Bone marrow aspirate smear. 250×250 px:
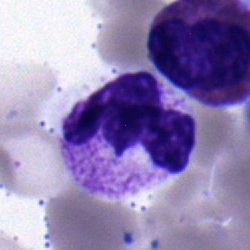

Classification — neutrophil (segmented).